250 by 250 pixels. Bone marrow aspirate smear. May-Grünwald-Giemsa stain
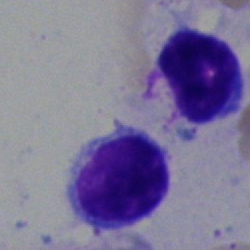

Q: Identify the cell.
A: It is a lymphocyte.